Cell of interest centered in the field · bone marrow smear · brightfield microscopy, 40× oil immersion
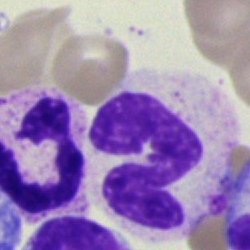
Showing a polymorphonuclear neutrophil.